Bone marrow smear. Image size 250×250:
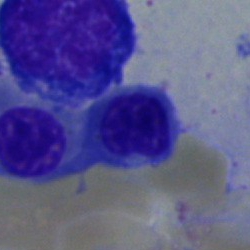 Morphology consistent with a nucleated red cell.